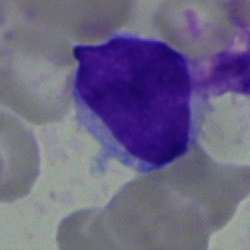 Cell — lymphocyte.